Bone marrow aspirate smear. Single-cell crop — 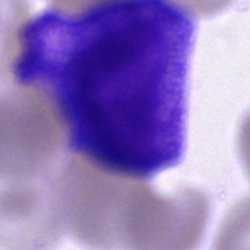

Morphology — unidentifiable cell.